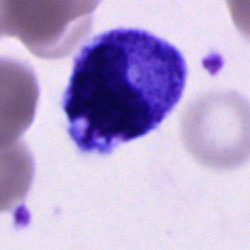

Unidentifiable cell.